Bone marrow smear; May-Grünwald-Giemsa stain
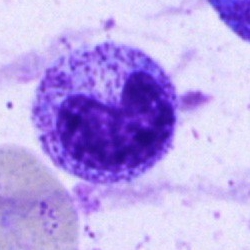Q: Identify the cell.
A: This is a metamyelocyte.